Bone marrow aspirate smear. 250×250 px — 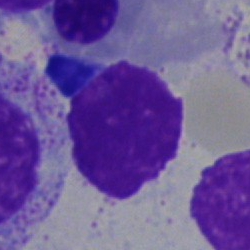Q: What is shown here?
A: This is an artefact.